Romanowsky stain · peripheral blood smear · image size 400×400.
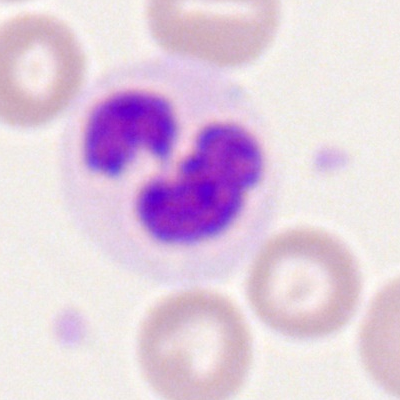

Morphology → segmented neutrophil.